40× objective, oil immersion; bone marrow smear; MGG-stained: 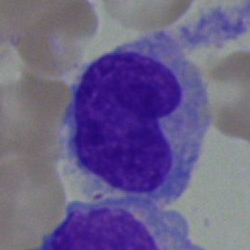

Q: What type of cell is this?
A: It is a monocyte.